Bone marrow smear:
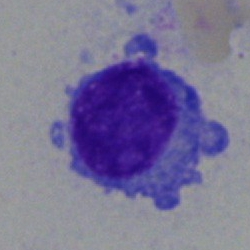

Morphology consistent with a plasma cell.